Bone marrow aspirate smear:
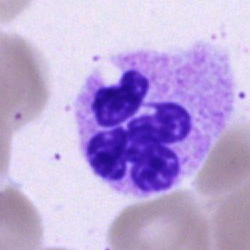

This is a polymorphonuclear neutrophil.